Bone marrow smear · 250 by 250 pixels — 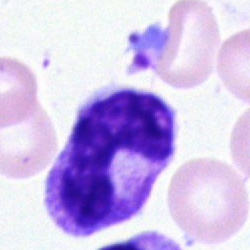

This is a stab cell.